Bone marrow smear · Pappenheim-stained: 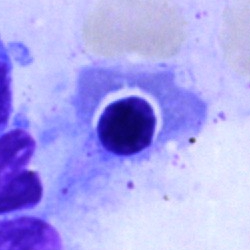

Q: What cell is this?
A: It is a nucleated red blood cell.